Bone marrow smear · 250 by 250 pixels:
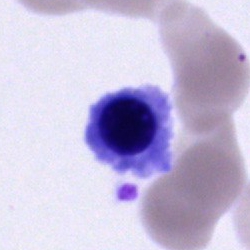
{"cell_type": "unidentifiable cell"}